Peripheral blood smear.
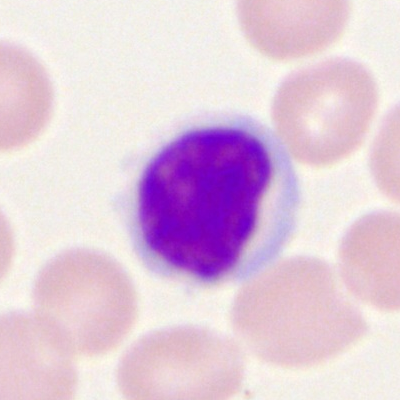

Lymphocyte.